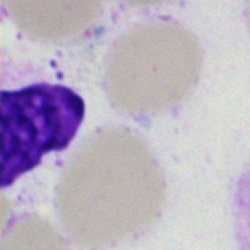
Cell at the center identified as an artefact.